Bone marrow smear. May-Grünwald-Giemsa/Pappenheim stain — 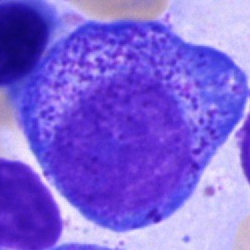The cell type is promyelocyte.